Bone marrow aspirate smear — 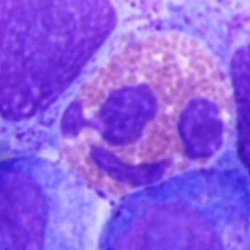 Impression → eosinophilic granulocyte.